Bone marrow aspirate smear: 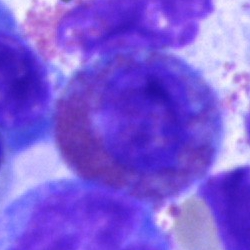
This is an eosinophil.